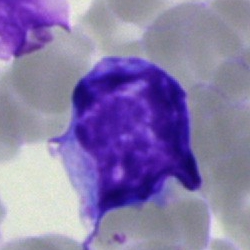 A lymphocyte.